Brightfield microscopy, 40× oil immersion. Bone marrow smear: 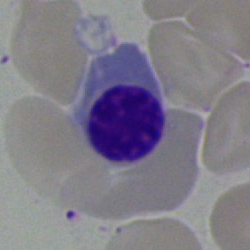Q: What is the morphological classification of this cell?
A: An erythroblast.